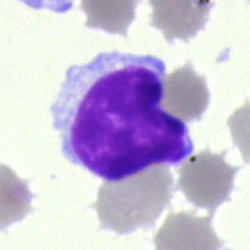
Specimen: bone marrow smear.
Classification: lymphocyte.